Bone marrow smear: 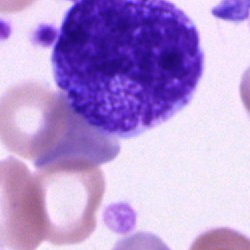
The cell shown is a promyelocyte.